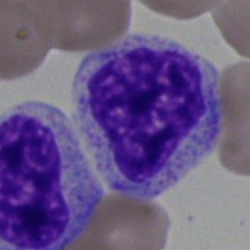
Cell type = myelocyte.